Image size 250×250; bone marrow aspirate smear: 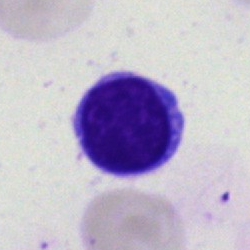

Cell type — lymphocyte.